Bone marrow smear: 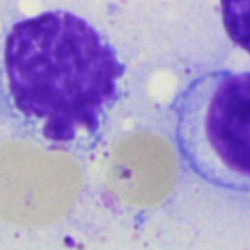 Morphology consistent with an artefact.